Bone marrow smear: 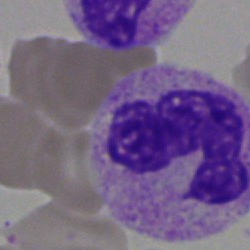
The cell is polymorphonuclear neutrophil.